Bone marrow aspirate smear.
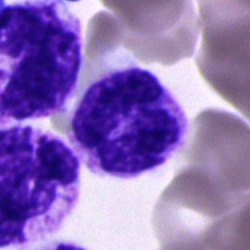 Specimen: bone marrow aspirate smear.
Morphological class: neutrophil (segmented).
Lineage: myeloid.